MGG-stained; bone marrow aspirate smear.
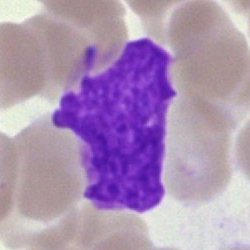 Artifact.